Bone marrow aspirate smear: 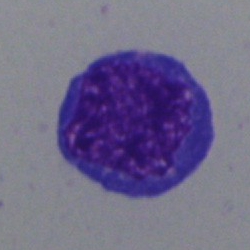
Showing a nucleated red cell.